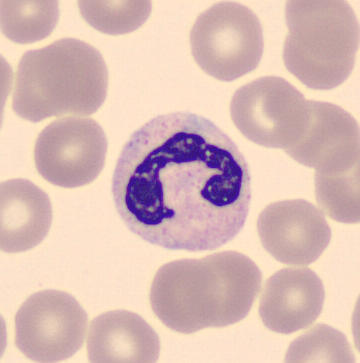 Peripheral blood smear.

Showing a band-form neutrophil.